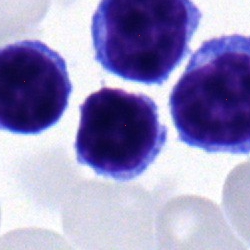

Morphology → lymphocyte.